40× objective, oil immersion; 250×250 px; bone marrow smear
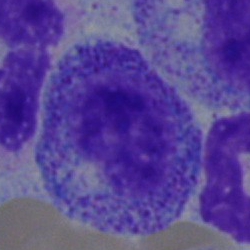
Q: What is the morphological classification of this cell?
A: A myelocyte.